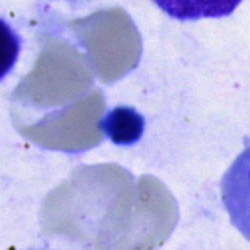 Bone marrow smear showing an artefact.